Bone marrow smear.
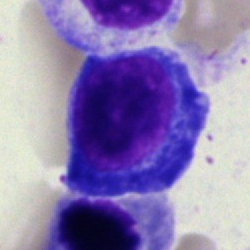 {"cell_type": "nucleated red blood cell"}